Peripheral blood film.
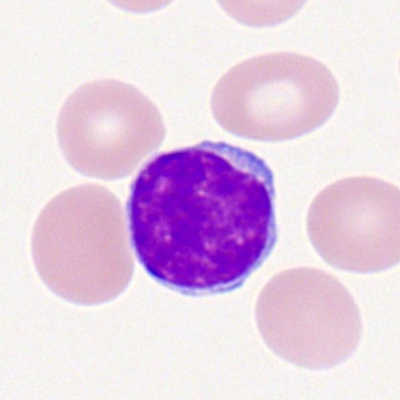Q: What is the morphological classification of this cell?
A: It is a lymphocyte.